Bone marrow smear:
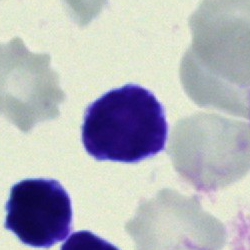 Q: What is shown here?
A: A lymphocyte.